Peripheral blood smear · Romanowsky-stained: 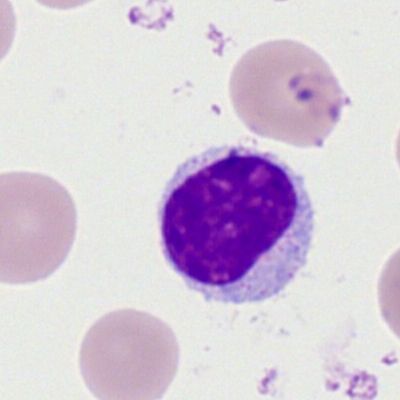
The morphological class is typical lymphocyte.